Bone marrow smear.
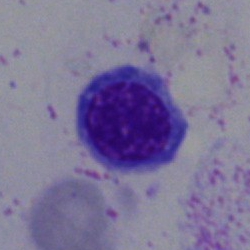

The cell shown is an erythroblast.